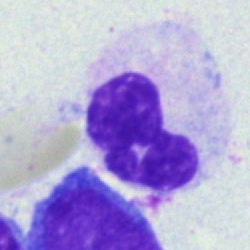
Q: Which cell type is shown here?
A: A polymorphonuclear neutrophil.